Brightfield microscopy, 40× oil immersion · single-cell crop · bone marrow smear — 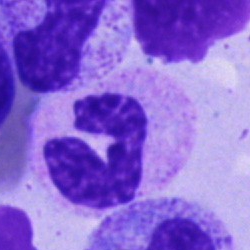Morphological class = polymorphonuclear neutrophil.